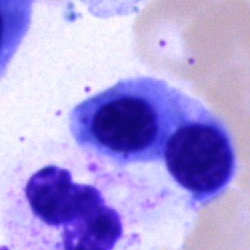 Nucleated red blood cell.